Bone marrow smear
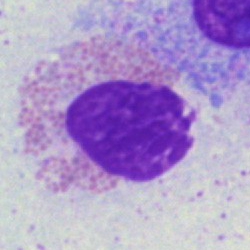
The cell type is eosinophil.